Bone marrow smear — 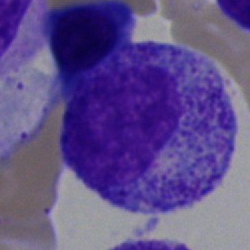 Cell at the center identified as a promyelocyte.